100× objective, oil immersion. Image size 400×400. Peripheral blood smear — 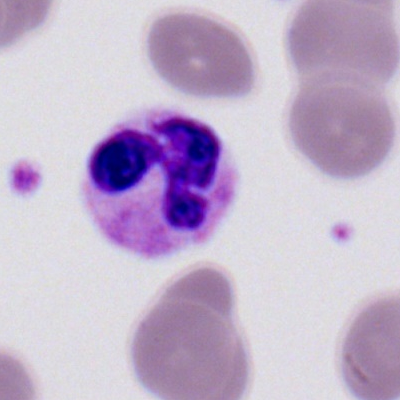Showing a neutrophil (segmented).